Bone marrow aspirate smear.
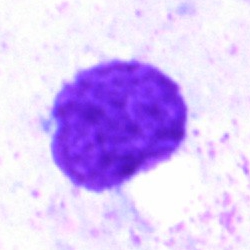Morphological class = artefact.